MGG-stained · single-cell crop · bone marrow smear
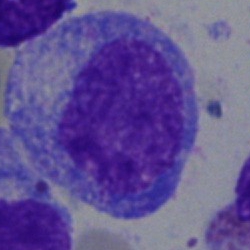
Specimen: bone marrow smear.
Cell type: promyelocyte.
Lineage: myeloid.